Bone marrow aspirate smear
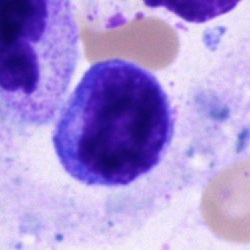Impression — lymphocyte.